Bone marrow smear — 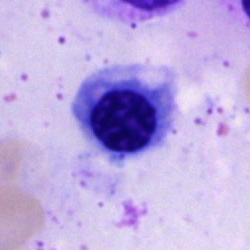
Cell type: normoblast.